Bone marrow aspirate smear · image size 250×250:
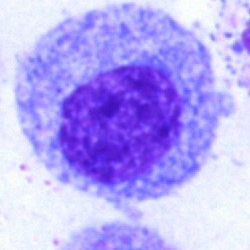Progranulocyte.